MGG-stained · bone marrow smear: 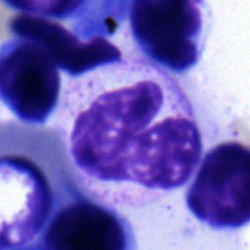

Cell type = stab cell.